Bone marrow aspirate smear — 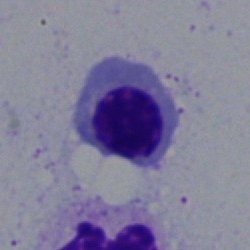

This is a normoblast.